Cell of interest centered in the field; bone marrow smear — 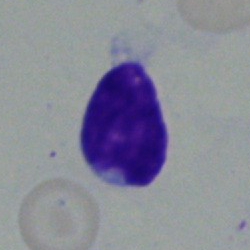The cell type is lymphocyte.